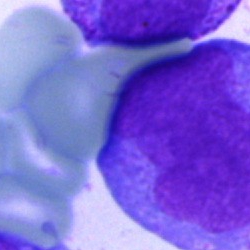

Specimen: bone marrow smear.
Cell: blast.